May-Grünwald-Giemsa/Pappenheim stain. Single-cell crop. Bone marrow smear
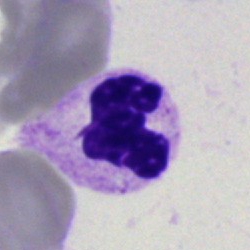

Impression → polymorphonuclear neutrophil.